Bone marrow aspirate smear; brightfield, 40× oil-immersion objective; image size 250×250.
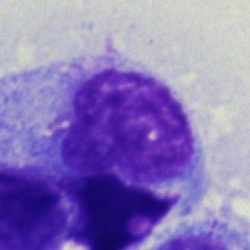 Morphological class: myelocyte.